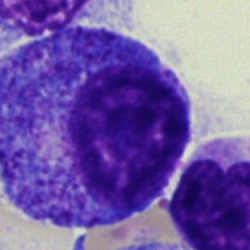Morphology consistent with a promyelocyte.